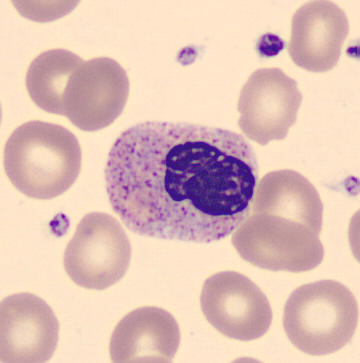A neutrophil (band) on a peripheral blood smear.